250×250; bone marrow smear; single-cell crop
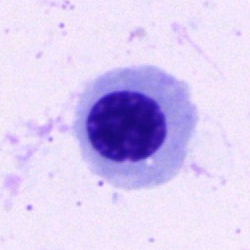 This is a nucleated red cell.